Bone marrow aspirate smear: 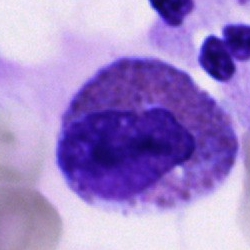 Morphology — eosinophil.